Bone marrow aspirate smear: 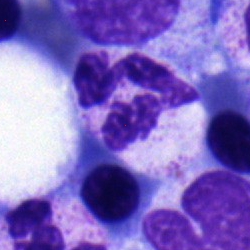 {"cell_type": "neutrophil (segmented)", "lineage": "myeloid"}